Single-cell crop · bone marrow aspirate smear: 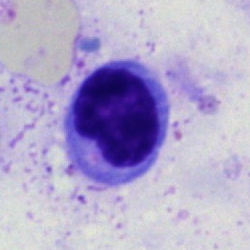
Cell = polymorphonuclear neutrophil.